Bone marrow aspirate smear.
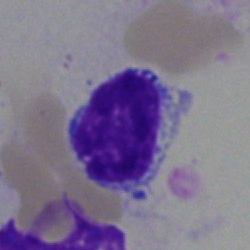
Impression → lymphocyte.